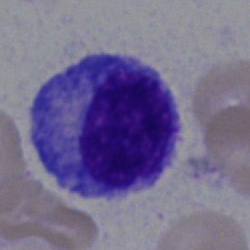
Q: Identify the cell.
A: Promyelocyte.